Brightfield microscopy, 40× oil immersion; bone marrow aspirate smear; 250×250.
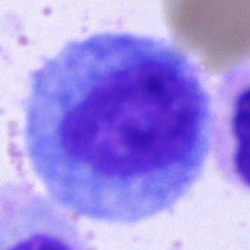Morphology consistent with a promyelocyte.